Peripheral blood film: 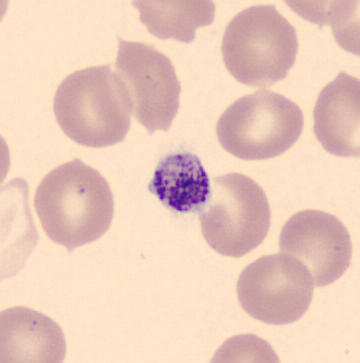

The classification is platelet (thrombocyte).